Bone marrow aspirate smear
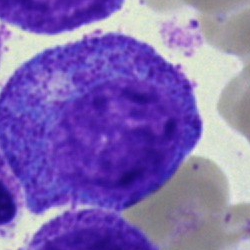

Promyelocyte.